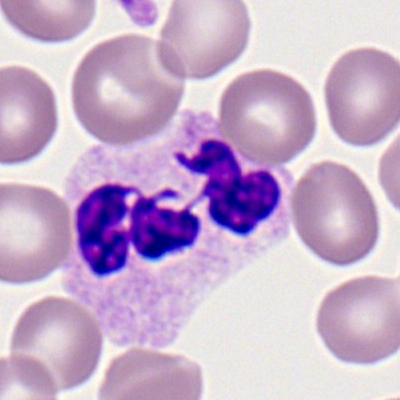Cell = segmented neutrophil.